Single-cell crop. Brightfield microscopy, 40× oil immersion. Bone marrow aspirate smear — 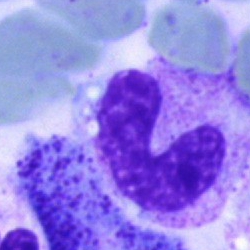
Band neutrophil.